Bone marrow smear — 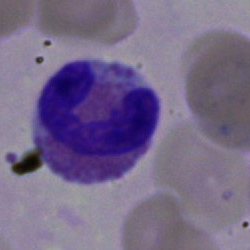 Morphological class: eosinophilic granulocyte.